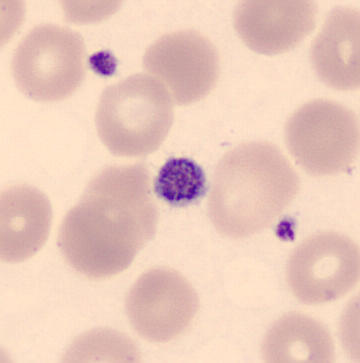Platelet (thrombocyte). Image: Peripheral blood film. 360×363.